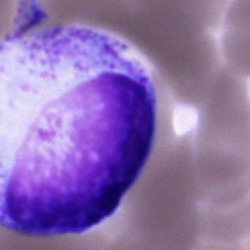Showing an unidentifiable cell.